Bone marrow aspirate smear:
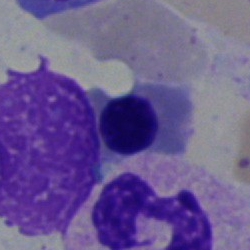
Impression → normoblast.